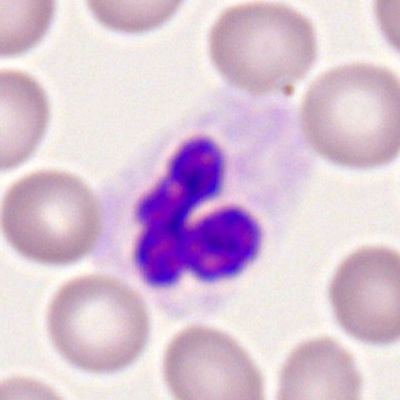The cell is neutrophil (segmented).